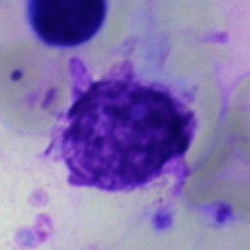Showing an artefact.